May-Grünwald-Giemsa/Pappenheim stain; bone marrow aspirate smear; 250×250 px: 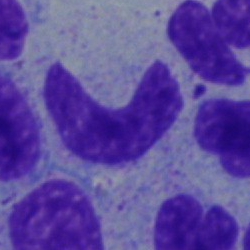
Cell type: neutrophil (band).